Bone marrow smear.
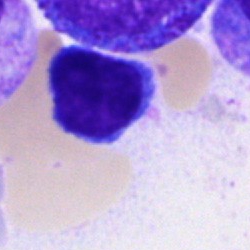
Morphological class = lymphocyte.